Peripheral blood film: 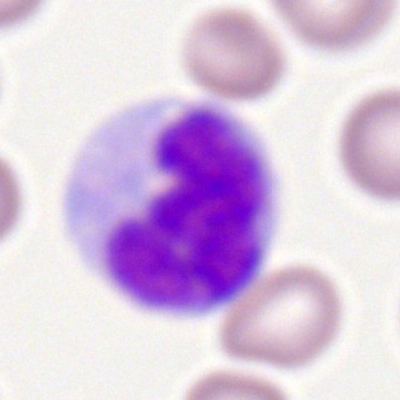 Impression → monocyte.